Peripheral blood film. 400 by 400 pixels.
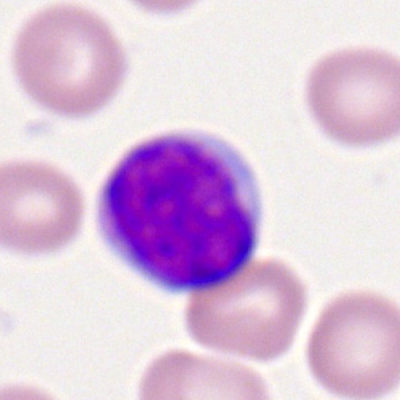

Specimen: peripheral blood film.
Cell: lymphocyte.
Lineage: lymphoid.